Cell of interest centered in the field; MGG-stained; bone marrow smear:
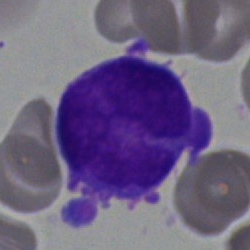Classification = progranulocyte.